Bone marrow smear · cropped around one cell: 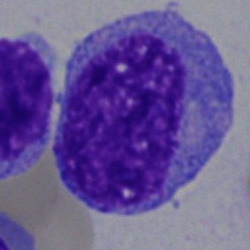

Q: Identify the cell.
A: Progranulocyte.